Bone marrow smear: 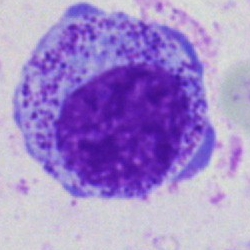
Q: What cell is this?
A: It is a promyelocyte.